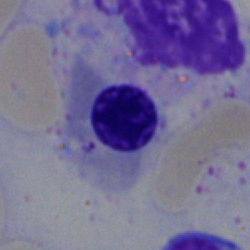
Classification = nucleated red cell.